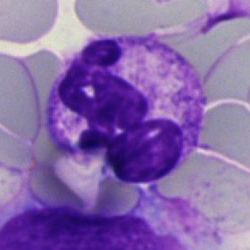 Q: Identify the cell.
A: It is a polymorphonuclear neutrophil.